Bone marrow aspirate smear:
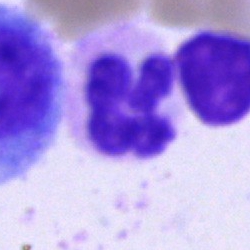

Impression — polymorphonuclear neutrophil.